Bone marrow aspirate smear.
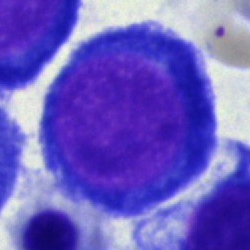Q: What cell is this?
A: Erythroblast.